250×250 px; bone marrow aspirate smear; May-Grünwald-Giemsa stain:
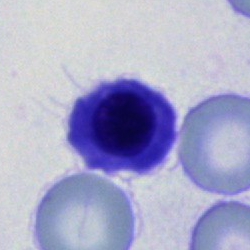 Erythroblast.